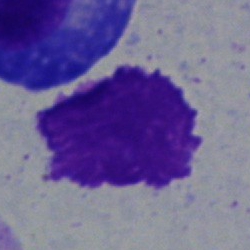 Morphology — artifact.